Brightfield microscopy, 40× oil immersion; bone marrow smear:
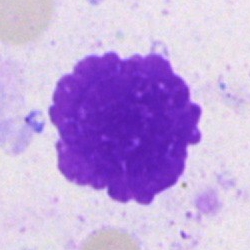

Specimen: bone marrow aspirate smear.
Cell type: artifact.